Bone marrow smear — 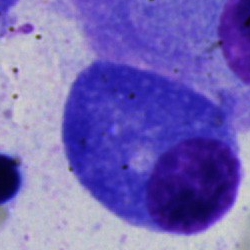 {"cell_type": "plasma cell", "lineage": "lymphoid"}